Bone marrow smear — 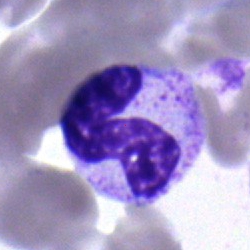

Specimen: bone marrow smear.
Cell: stab cell.
Lineage: myeloid.